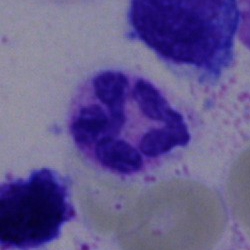
The morphological class is segmented neutrophil.